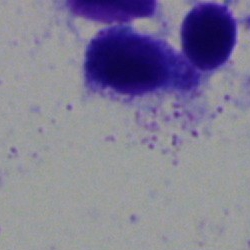
Impression — artifact.